Bone marrow aspirate smear — 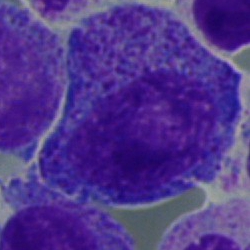
Progranulocyte.